Bone marrow smear: 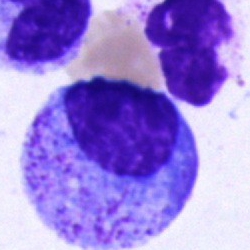

The classification is promyelocyte.